40× oil immersion. Bone marrow smear: 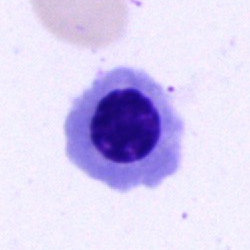Showing an erythroblast.